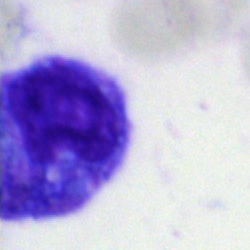
Q: What is the morphological classification of this cell?
A: It is a promyelocyte.